Bone marrow aspirate smear · 40× oil immersion · May-Grünwald-Giemsa stain:
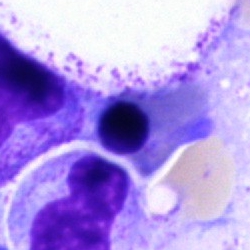

Q: What type of cell is this?
A: A nucleated red cell.